Bone marrow smear; May-Grünwald-Giemsa stain
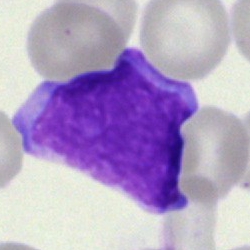Blast.